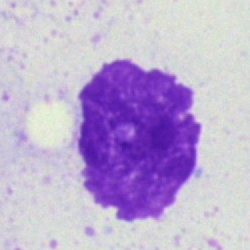Classification — artefact.